Bone marrow aspirate smear.
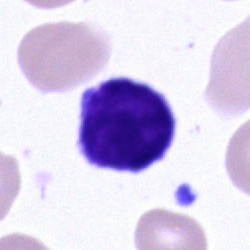The cell shown is a lymphocyte.